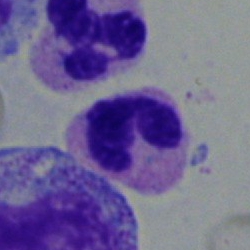

A neutrophil (segmented).